Bone marrow smear
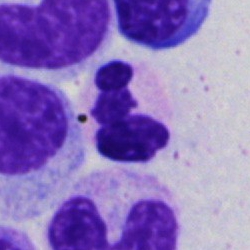 Morphological class: segmented neutrophil.